Bone marrow aspirate smear. 250×250 px:
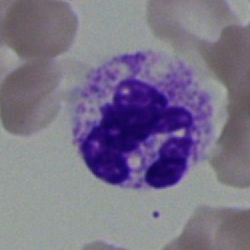
Showing a polymorphonuclear neutrophil.